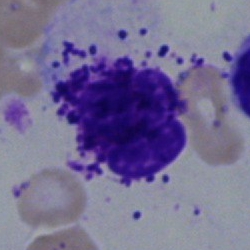Morphological class: basophil.